Image size 250×250; bone marrow smear — 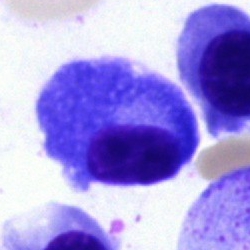 Q: What is shown here?
A: This is a plasma cell.